Bone marrow aspirate smear — 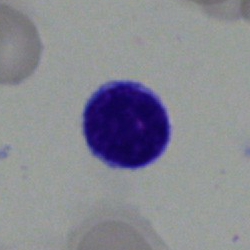
Morphology consistent with a lymphocyte.